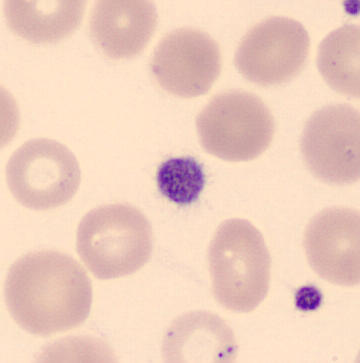Peripheral blood smear. Imaged on a CellaVision DM96 analyser.
Q: What is this?
A: A thrombocyte.